Peripheral blood smear; 400 by 400 pixels; field centered on one cell:
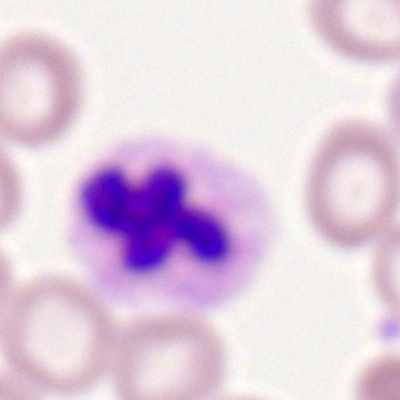

Q: What cell is this?
A: This is a neutrophil (segmented).